Peripheral blood film — 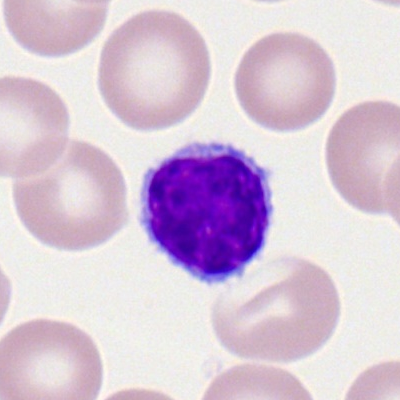

Lymphocyte.